Bone marrow smear. Cell of interest centered in the field
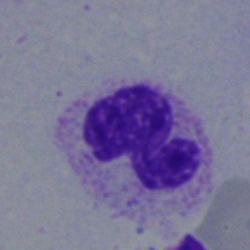Morphology — segmented neutrophil.